Bone marrow smear.
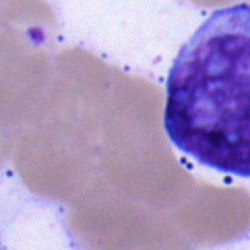Showing a blast.